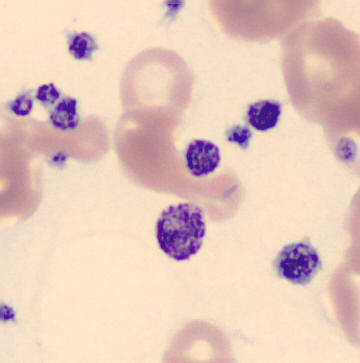
Preparation: Peripheral blood film.
A thrombocyte.